Image size 250×250. Bone marrow aspirate smear. Pappenheim-stained
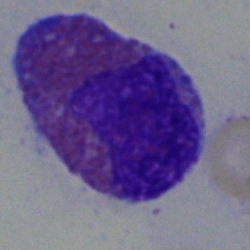An eosinophilic granulocyte.